40× oil immersion · bone marrow aspirate smear.
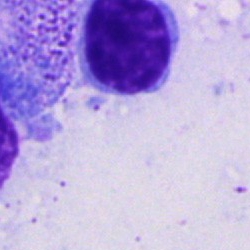 Q: What is the morphological classification of this cell?
A: Lymphocyte.